Bone marrow aspirate smear: 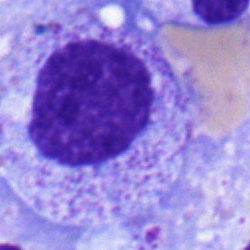
Q: What is the morphological classification of this cell?
A: This is a myelocyte.